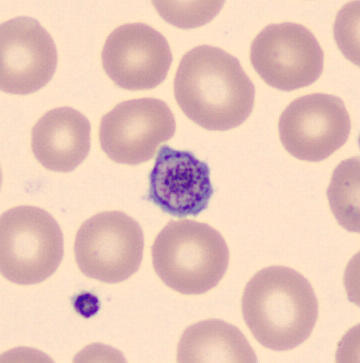Automated cell imaging (CellaVision DM96); peripheral blood smear. Platelet (thrombocyte).